Bone marrow smear; brightfield, 40× oil-immersion objective
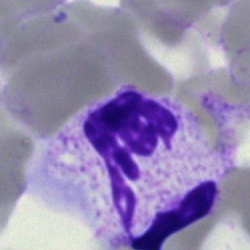

Q: What type of cell is this?
A: Segmented neutrophil.